Peripheral blood film; field centered on one cell
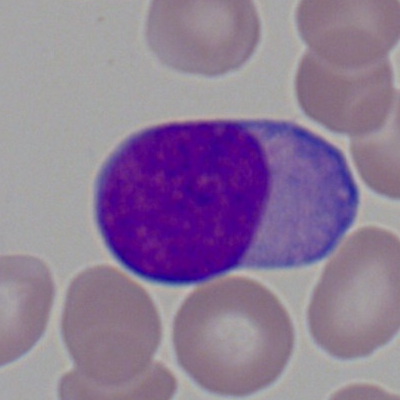

Morphological class — myeloblast.